Peripheral blood film.
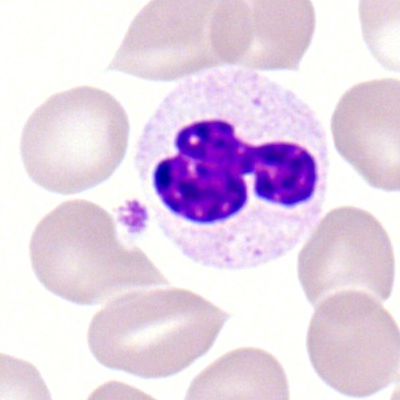 This is a segmented neutrophil.